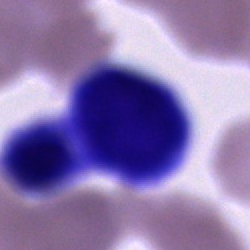
Morphology consistent with an unidentifiable cell.